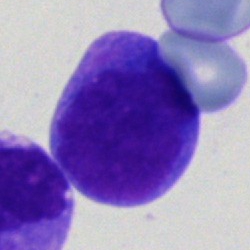 Specimen: bone marrow smear.
Cell type: blast.